Bone marrow smear: 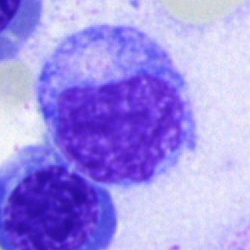
The cell type is promyelocyte.